Peripheral blood smear.
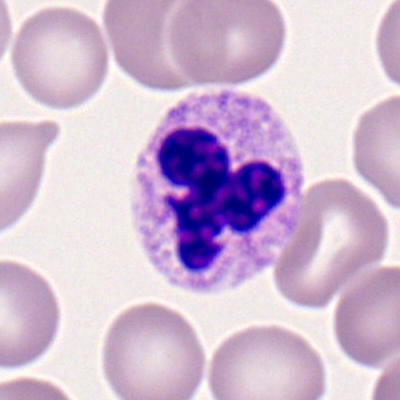

Morphology — polymorphonuclear neutrophil.